Romanowsky-type stain; peripheral blood film.
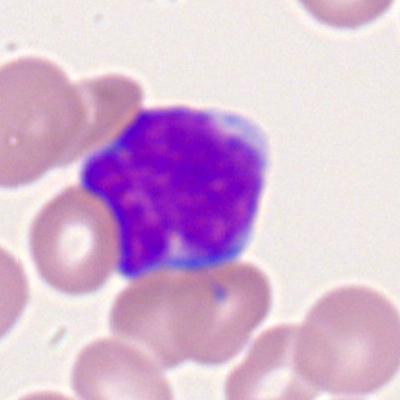Q: What is the morphological classification of this cell?
A: Myeloblast.